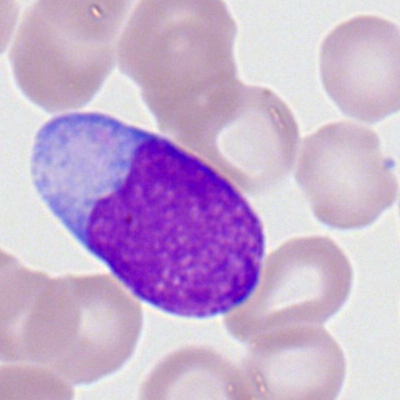 This is a myeloid blast.